Bone marrow smear:
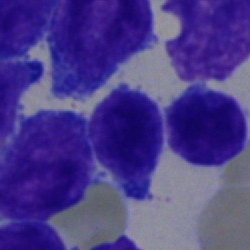

Classification = lymphocyte.